Bone marrow aspirate smear. 250×250. MGG-stained:
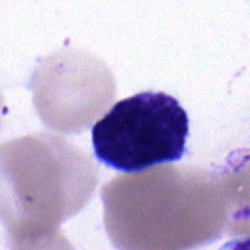Classification: lymphocyte.